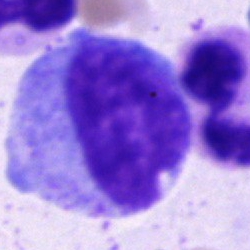Cell type = progranulocyte.